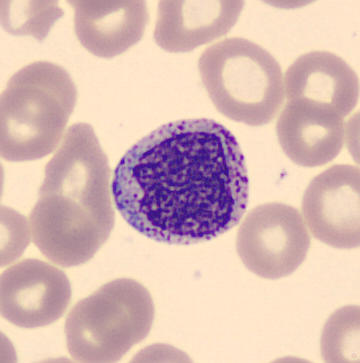 Specimen: peripheral blood film.
Morphological class: myelocyte.
Lineage: myeloid.
MGG-stained.